250 by 250 pixels; bone marrow aspirate smear: 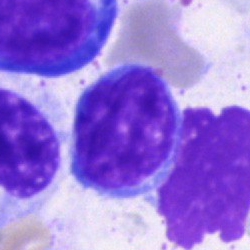 The morphological class is lymphocyte.